Bone marrow smear: 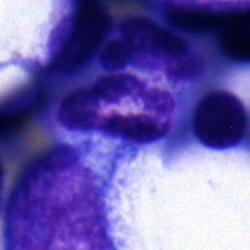 Morphology consistent with a neutrophil (segmented).